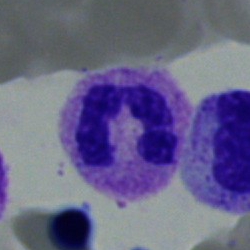
Classification: segmented neutrophil.